Bone marrow aspirate smear.
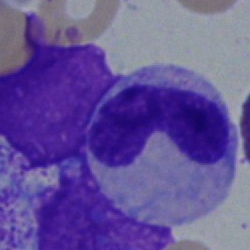Morphology — band-form neutrophil.